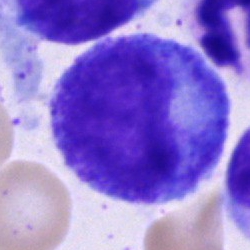

{"cell_type": "promyelocyte"}